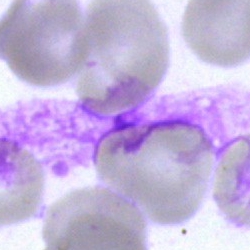 Impression → artifact.